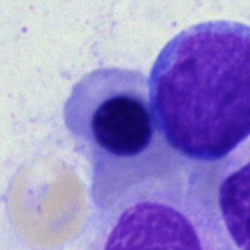
Q: What is the morphological classification of this cell?
A: A nucleated red blood cell.